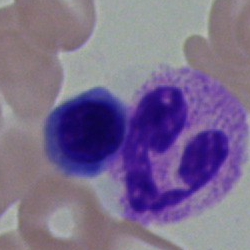This is a segmented neutrophil.